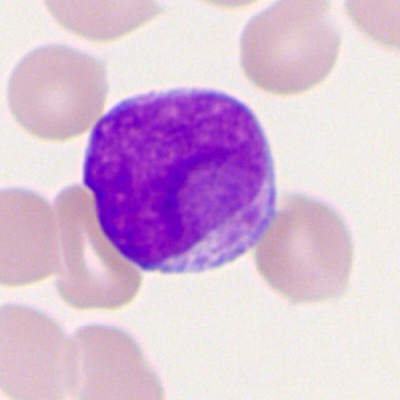

Cell type — myeloblast.